Bone marrow aspirate smear: 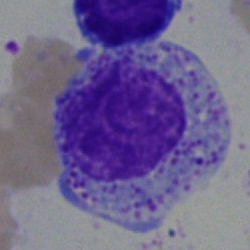
Specimen: bone marrow aspirate smear.
Cell: myelocyte.
Lineage: myeloid.